Pappenheim-stained · bone marrow aspirate smear.
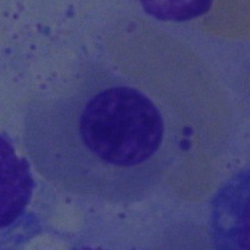Specimen: bone marrow smear.
Morphological class: nucleated red cell.
Lineage: erythroid.